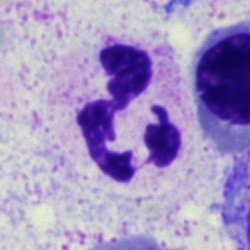
Cell at the center identified as a polymorphonuclear neutrophil.